Bone marrow smear
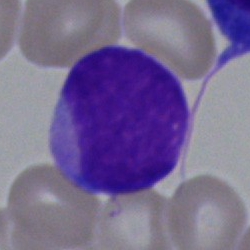

Specimen: bone marrow aspirate smear.
Classification: blast cell.